Bone marrow aspirate smear.
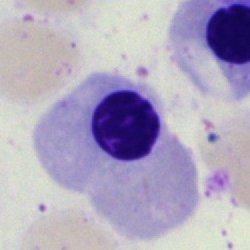

This is a nucleated red blood cell.